Bone marrow aspirate smear; 40× oil immersion
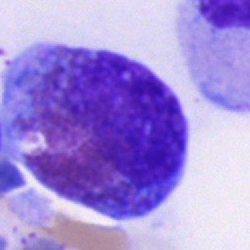Morphology → eosinophil.